Peripheral blood film; image size 400×400
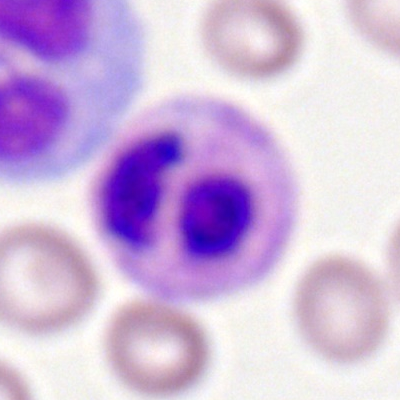Q: Which cell type is shown here?
A: It is a neutrophil (segmented).